Bone marrow aspirate smear — 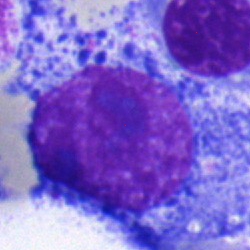Q: What is shown here?
A: A pronormoblast.